Bone marrow smear: 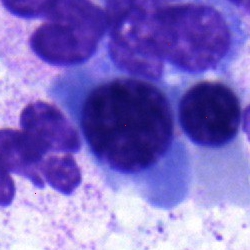 Q: What cell is this?
A: Normoblast.